Bone marrow smear — 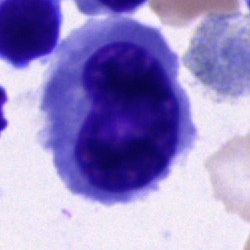

Cell type: nucleated red cell.